Brightfield, 40× oil-immersion objective · Pappenheim-stained · bone marrow smear
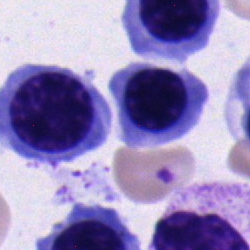

This is a nucleated red cell.